Bone marrow aspirate smear
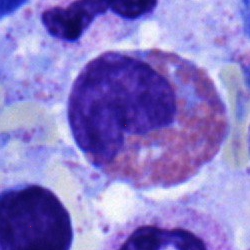Q: What is the morphological classification of this cell?
A: This is an eosinophilic granulocyte.